Bone marrow smear — 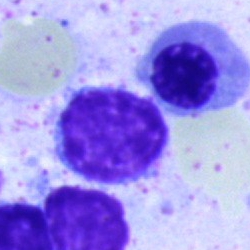
Morphological class — lymphocyte.